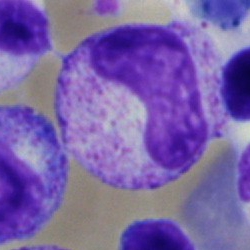
Cell = stab cell.